May-Grünwald-Giemsa/Pappenheim stain · brightfield, 40× oil-immersion objective · bone marrow aspirate smear
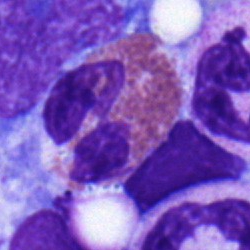

Specimen: bone marrow smear.
Classification: eosinophil.
Lineage: myeloid.